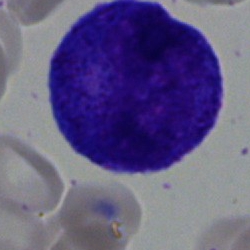

Specimen: bone marrow aspirate smear.
Classification: progranulocyte.
Lineage: myeloid.